Bone marrow aspirate smear:
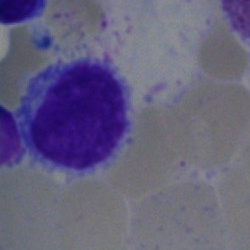 Showing a lymphocyte.